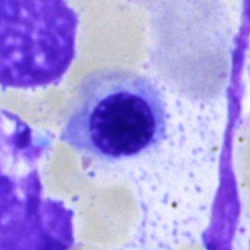

Erythroblast.